Bone marrow aspirate smear.
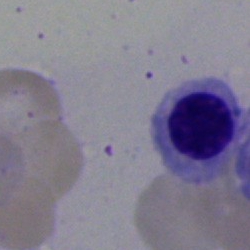 Morphological class: nucleated red blood cell.